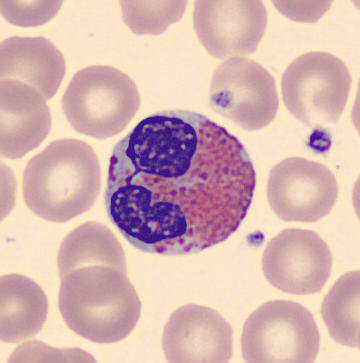

Morphological class — eosinophil.